Bone marrow smear. 250 by 250 pixels: 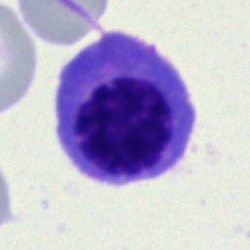

Q: What type of cell is this?
A: Nucleated red cell.